Bone marrow aspirate smear; cropped around one cell; 250×250 — 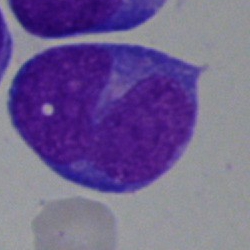

Q: What type of cell is this?
A: A blast.